Bone marrow aspirate smear:
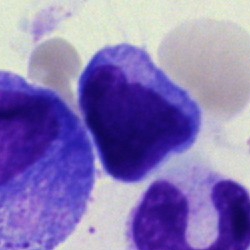
The cell is lymphocyte.